Peripheral blood film
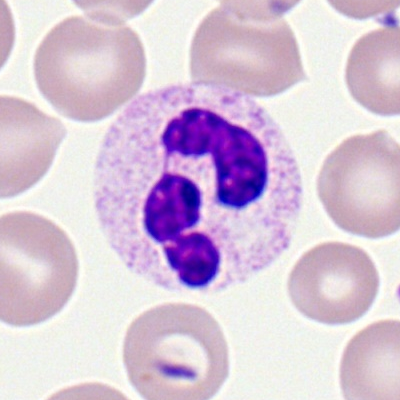
{"cell_type": "polymorphonuclear neutrophil"}